Bone marrow smear.
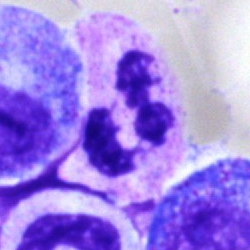
A neutrophil (segmented).